250 by 250 pixels; 40× objective, oil immersion; bone marrow aspirate smear: 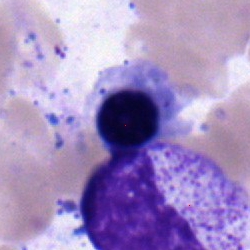

Showing an erythroblast.